Peripheral blood smear; image size 400×400; 100× objective, oil immersion:
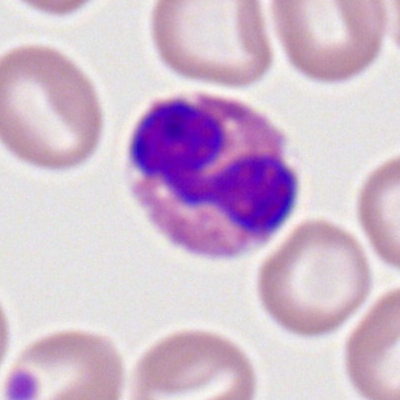
This is an eosinophil.